Bone marrow aspirate smear · May-Grünwald-Giemsa/Pappenheim stain — 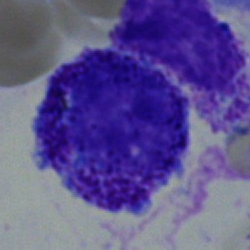
Morphological class = progranulocyte.